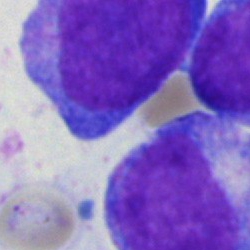 Q: Identify the cell.
A: This is a blast.